40× objective, oil immersion. Bone marrow smear
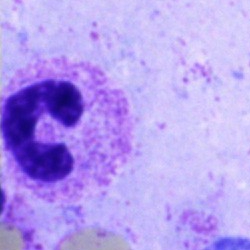Q: Identify the cell.
A: Polymorphonuclear neutrophil.